Bone marrow smear — 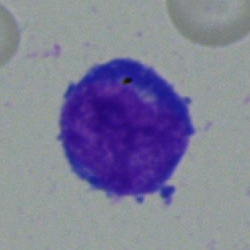
Blast.